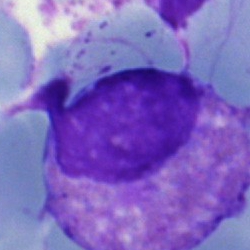 Q: What type of cell is this?
A: Eosinophil.